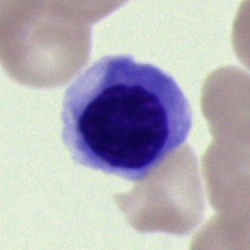Q: What is the morphological classification of this cell?
A: This is an erythroblast.